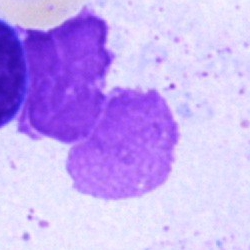Cell = artifact.